Bone marrow aspirate smear: 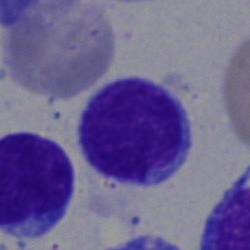 Q: What is the morphological classification of this cell?
A: It is a lymphocyte.